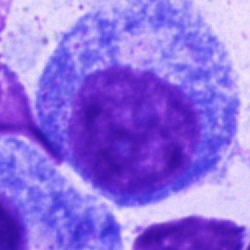 Cell type = progranulocyte.